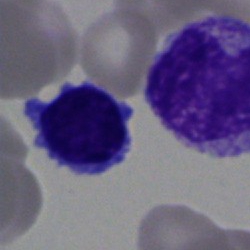
Bone marrow aspirate smear, cell at the center — lymphocyte.